Bone marrow smear:
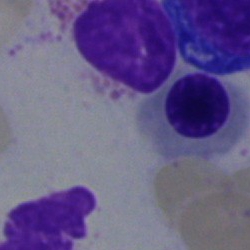 Nucleated red blood cell.